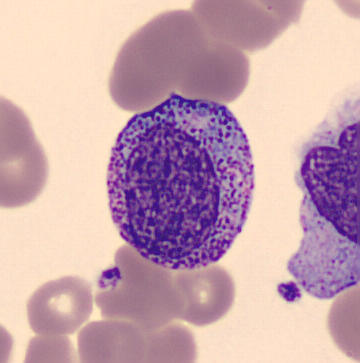Impression — promyelocyte.